Bone marrow smear. 40× oil immersion
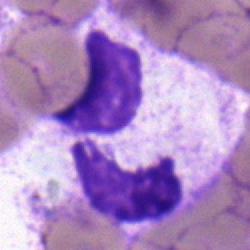Cell — neutrophil (segmented).